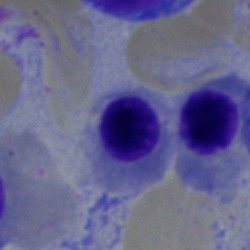 Impression — erythroblast.